Field centered on one cell. Bone marrow smear: 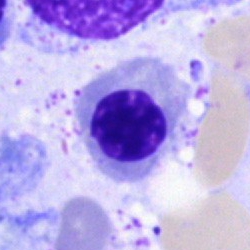Impression → nucleated red blood cell.